Pappenheim-stained; 250 by 250 pixels; bone marrow smear.
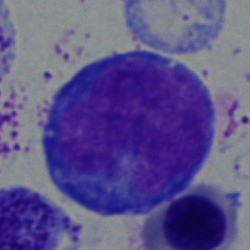 A blast.